Bone marrow smear; cell of interest centered in the field; MGG-stained:
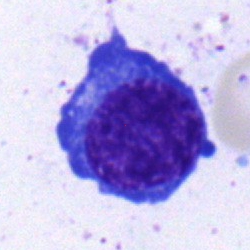

A nucleated red cell.